Peripheral blood film; image size 360×363 — 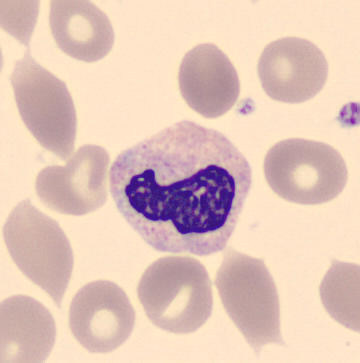The classification is neutrophil (band).